Bone marrow smear. May-Grünwald-Giemsa/Pappenheim stain — 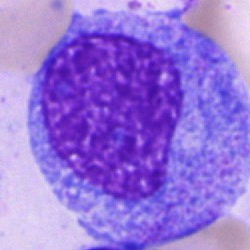

Q: Identify the cell.
A: It is a promyelocyte.